Cell of interest centered in the field · bone marrow aspirate smear · 250×250:
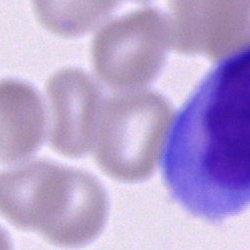
Impression — unidentifiable cell.